Peripheral blood smear; 100× oil immersion, 14.14 px/µm
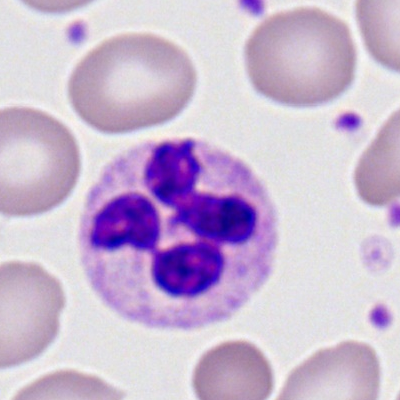
Cell = neutrophil (segmented).